40× oil immersion. Bone marrow smear. Field centered on one cell.
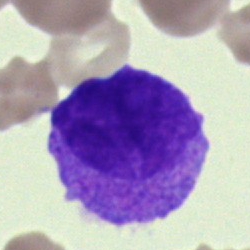Classification: blast.